Peripheral blood smear; 100× objective, oil immersion: 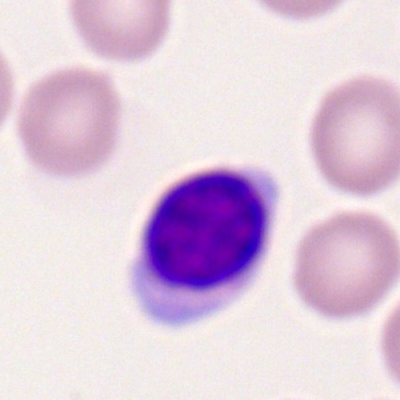 Q: What is the morphological classification of this cell?
A: Lymphocyte.